250×250. Bone marrow smear. May-Grünwald-Giemsa/Pappenheim stain
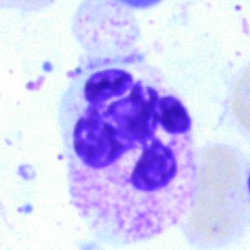
Cell — polymorphonuclear neutrophil.